Bone marrow aspirate smear — 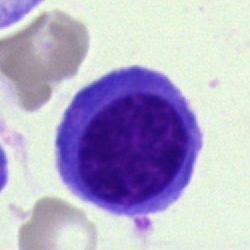
The morphological class is nucleated red cell.